Bone marrow smear:
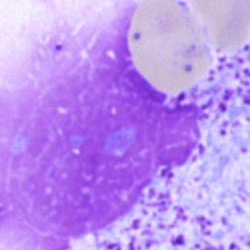Q: What is shown here?
A: Artifact.